Bone marrow aspirate smear · May-Grünwald-Giemsa/Pappenheim stain
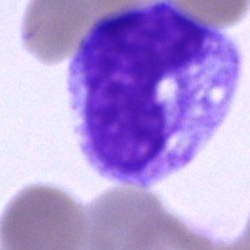 {"cell_type": "metamyelocyte", "lineage": "myeloid"}